Peripheral blood smear: 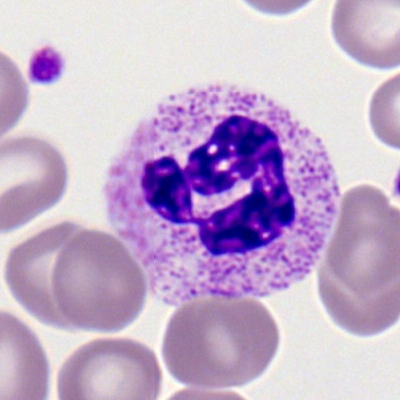Cell type = neutrophil (segmented).